Bone marrow aspirate smear. Image size 250×250
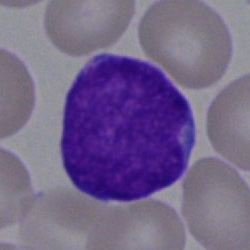Morphological class = blast.